Bone marrow smear:
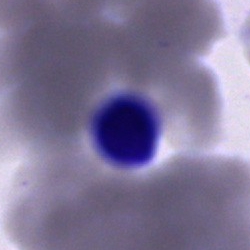
Q: What is shown here?
A: A normoblast.